Bone marrow smear: 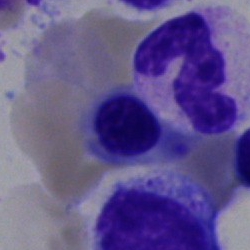

Cell at the center identified as an erythroblast.